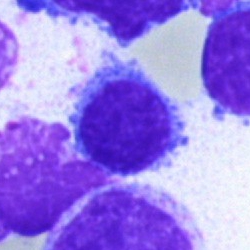
A lymphocyte on a bone marrow smear.